Peripheral blood smear:
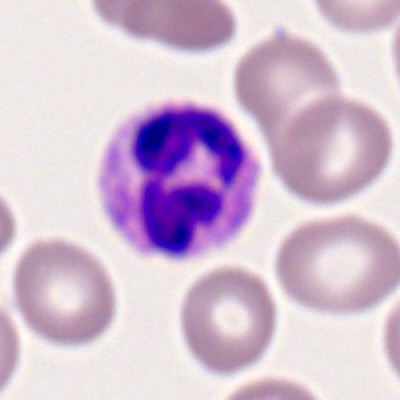

Morphology — polymorphonuclear neutrophil.